Bone marrow smear — 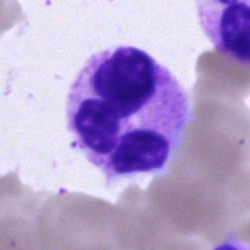 Classification: polymorphonuclear neutrophil.